Bone marrow smear — 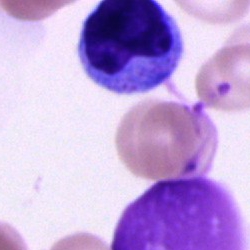 Morphological class = unidentifiable cell.